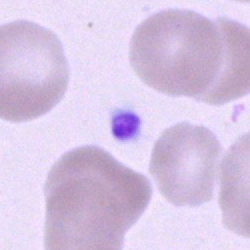
Morphology consistent with a lymphocyte.